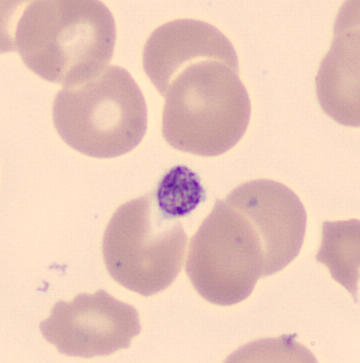

Q: What is this?
A: This is a thrombocyte.

Peripheral blood smear · May-Grünwald-Giemsa-stained · 360×363.